Peripheral blood film: 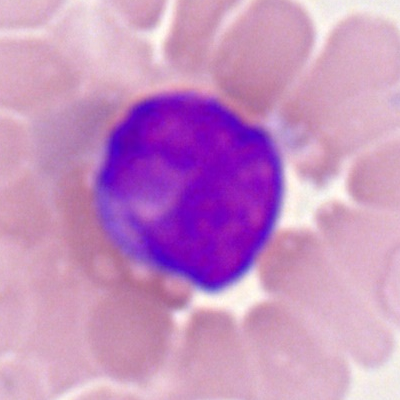 Specimen: peripheral blood film.
Cell type: myeloblast.